Brightfield, 40× oil-immersion objective · bone marrow aspirate smear · MGG-stained.
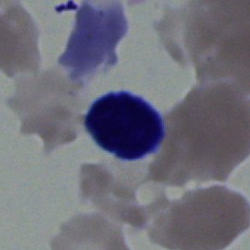

The cell shown is a lymphocyte.